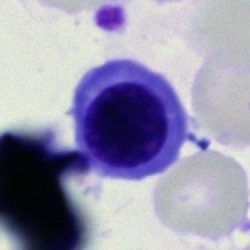

Morphology consistent with an erythroblast.